Bone marrow aspirate smear — 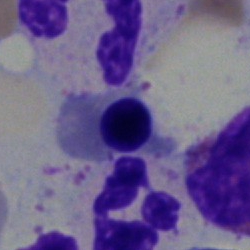

Q: Identify the cell.
A: A normoblast.